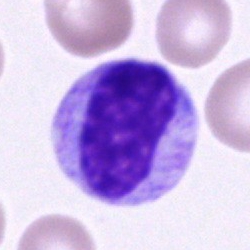

Specimen: bone marrow smear.
Cell: metamyelocyte.
Lineage: myeloid.